Field centered on one cell. Romanowsky-type stain. Peripheral blood smear — 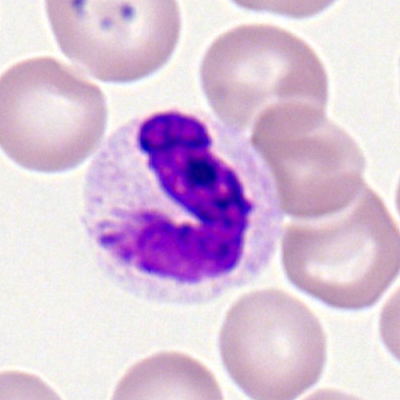Morphology consistent with a neutrophil (segmented).